Pappenheim-stained. Bone marrow aspirate smear. 40× objective, oil immersion:
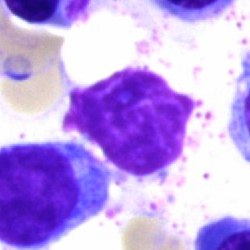

Specimen: bone marrow smear.
Morphological class: artifact.